Field centered on one cell; bone marrow smear — 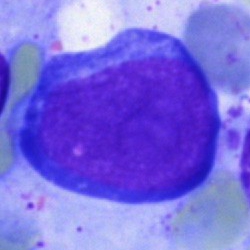 Q: Which cell type is shown here?
A: It is a pronormoblast.